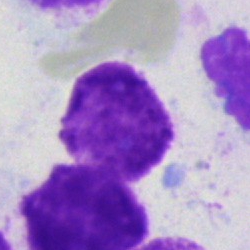 Cell type = artifact.